Bone marrow smear
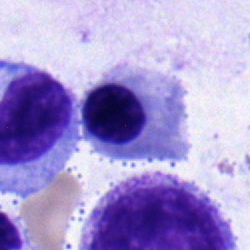

Impression — erythroblast.